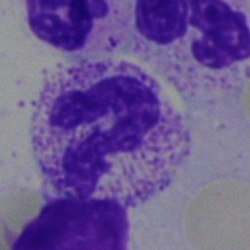

Bone marrow aspirate smear, cell at the center — segmented neutrophil.